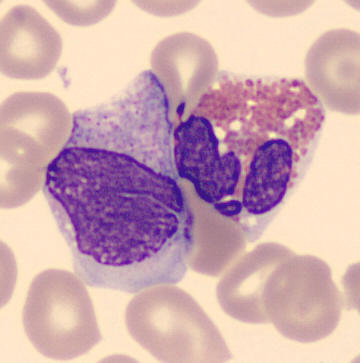Impression — monocyte.